Cell of interest centered in the field. Bone marrow aspirate smear. Brightfield microscopy, 40× oil immersion.
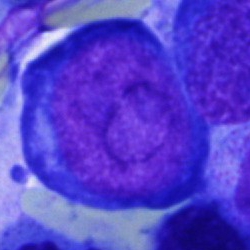

Blast cell.